Bone marrow smear; cell of interest centered in the field — 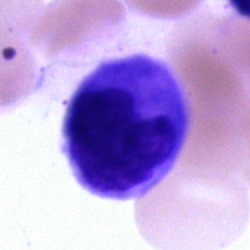
The cell shown is a monocyte.